Bone marrow smear. Field centered on one cell. May-Grünwald-Giemsa/Pappenheim stain
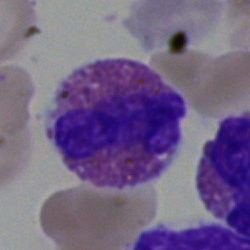

Cell type — eosinophil.